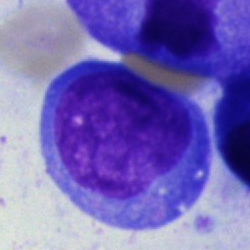 Morphology consistent with a blast.